Bone marrow smear. Brightfield, 40× oil-immersion objective: 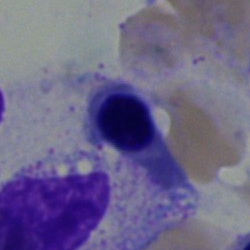

This is an erythroblast.